Bone marrow smear. May-Grünwald-Giemsa stain. 40× oil immersion
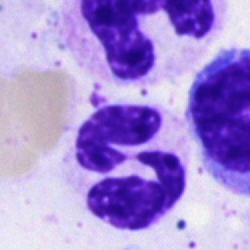Specimen: bone marrow aspirate smear.
Morphological class: segmented neutrophil.
Lineage: myeloid.